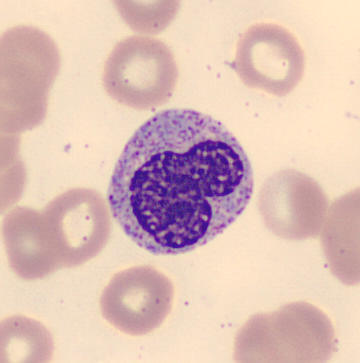 Cell type: metamyelocyte. Acquisition: CellaVision DM96 digital cell image. MGG-stained. Peripheral blood film.